Bone marrow smear · image size 250×250: 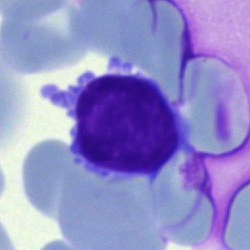

Classification = lymphocyte.